Bone marrow smear · cell of interest centered in the field.
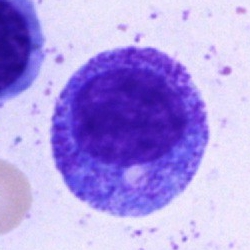 The cell shown is a progranulocyte.